Bone marrow smear
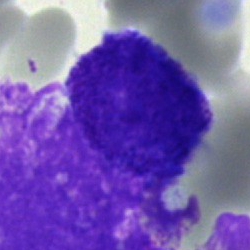 Cell type = progranulocyte.